Bone marrow aspirate smear. Cell of interest centered in the field. Pappenheim-stained — 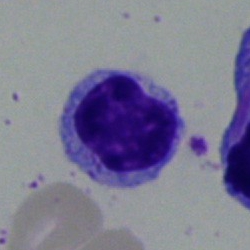 Classification: lymphocyte.